Bone marrow smear
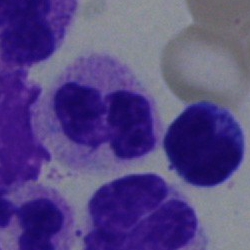Cell at the center identified as a segmented neutrophil.